Peripheral blood film · brightfield, 100× oil-immersion objective
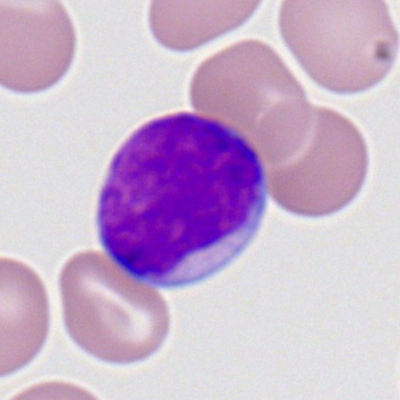 Cell at the center identified as a myeloblast.